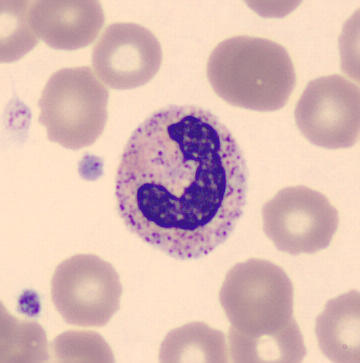Preparation: Peripheral blood smear. Classification = stab cell.